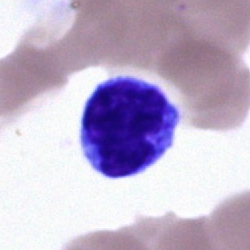 Impression → lymphocyte.